Bone marrow smear · cropped around one cell:
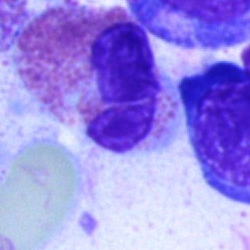 Eosinophil.